40× objective, oil immersion · bone marrow smear: 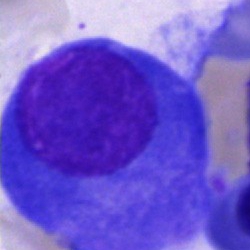This is a plasmacyte.